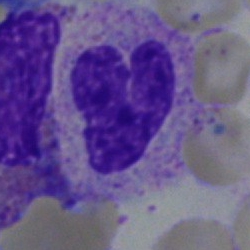 Q: What type of cell is this?
A: This is a band neutrophil.